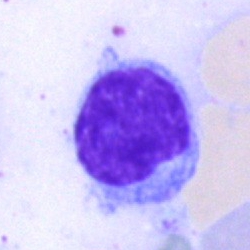
Specimen: bone marrow aspirate smear.
Cell: lymphocyte.
Lineage: lymphoid.